Bone marrow aspirate smear.
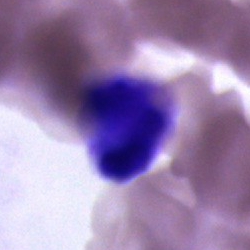An unidentifiable cell.